Bone marrow smear: 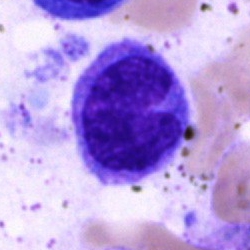

Q: Identify the cell.
A: Monocyte.